Peripheral blood smear. MGG stain. 360×363.
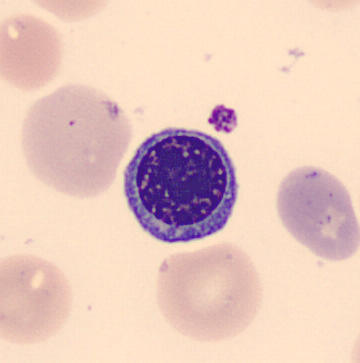 The cell type is erythroblast.